Bone marrow smear; single-cell crop — 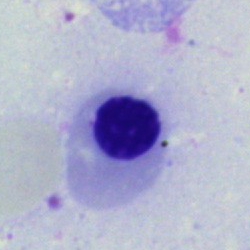

Impression → erythroblast.